Bone marrow aspirate smear — 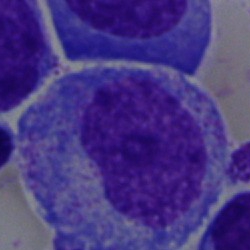Morphology consistent with a promyelocyte.